Bone marrow smear. 250×250.
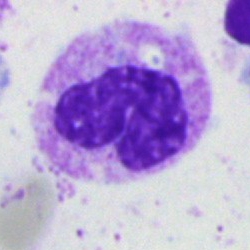A polymorphonuclear neutrophil.